Bone marrow smear · single-cell crop:
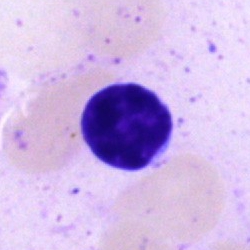
Cell = lymphocyte.